Bone marrow smear.
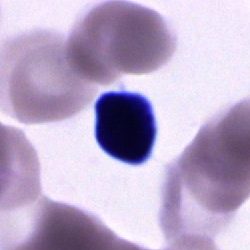

Morphological class: unidentifiable cell.